Cell of interest centered in the field. Bone marrow aspirate smear:
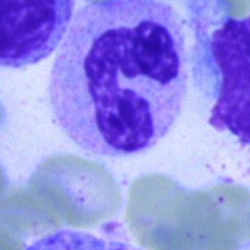

Specimen: bone marrow aspirate smear.
Morphological class: polymorphonuclear neutrophil.